250 by 250 pixels · bone marrow smear · May-Grünwald-Giemsa/Pappenheim stain — 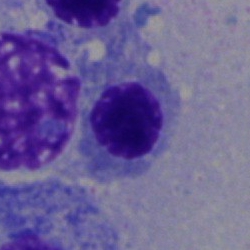

{"cell_type": "nucleated red blood cell", "lineage": "erythroid"}